Bone marrow aspirate smear — 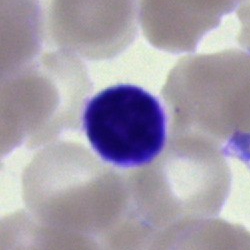
Showing a lymphocyte.